Bone marrow aspirate smear; 250×250 px; May-Grünwald-Giemsa/Pappenheim stain:
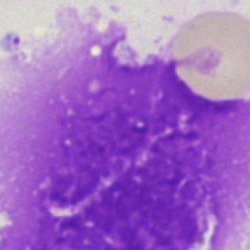 Showing an artifact.